250×250; bone marrow smear; field centered on one cell — 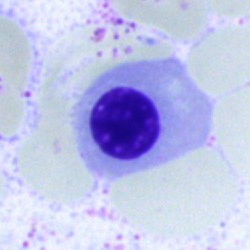Cell — nucleated red blood cell.